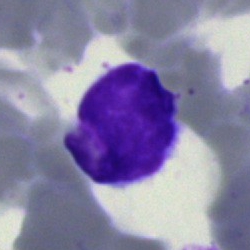 Q: What cell is this?
A: This is a lymphocyte.